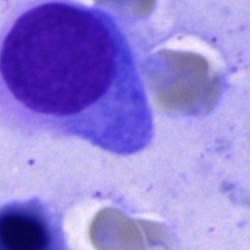This is a plasma cell.